Bone marrow aspirate smear; 250×250 px:
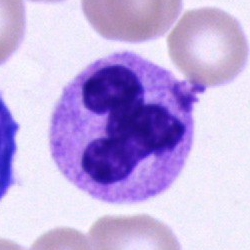Q: What cell is this?
A: A segmented neutrophil.